Bone marrow aspirate smear — 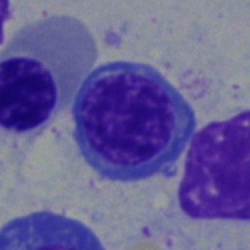
Q: What cell is this?
A: Nucleated red blood cell.